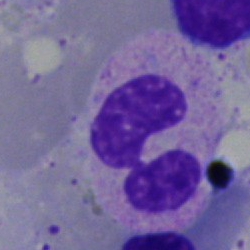
Cell at the center identified as a segmented neutrophil.